250×250 px · bone marrow smear · cropped around one cell.
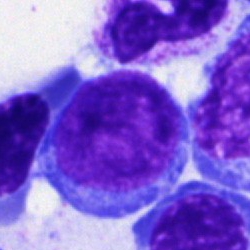

Showing a blast cell.